Bone marrow smear: 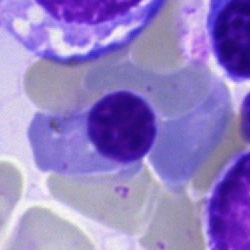

Showing an erythroblast.